Peripheral blood film: 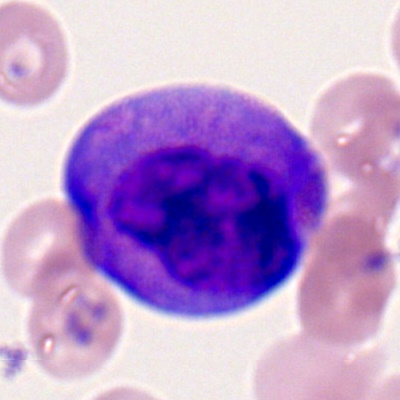 Specimen: peripheral blood smear.
Cell: myeloid blast.